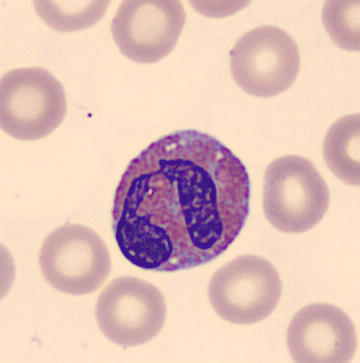

360×363; CellaVision DM96 digital cell image; peripheral blood smear. Morphological class — eosinophilic granulocyte.